Bone marrow smear.
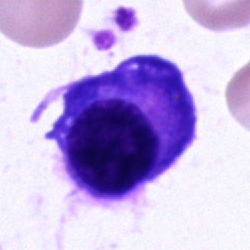
Q: What cell is this?
A: A plasma cell.